Bone marrow aspirate smear · brightfield microscopy, 40× oil immersion
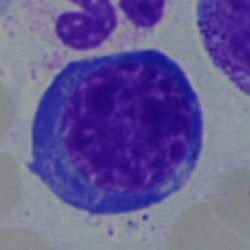 Classification = erythroblast.